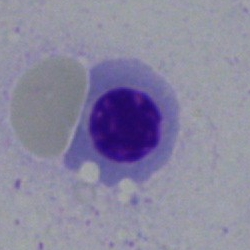
Bone marrow aspirate smear, cell at the center — nucleated red cell.